MGG-stained · single-cell crop · bone marrow aspirate smear.
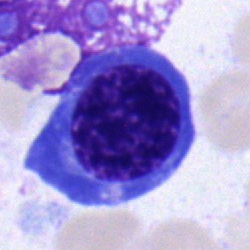
Q: Identify the cell.
A: A nucleated red blood cell.